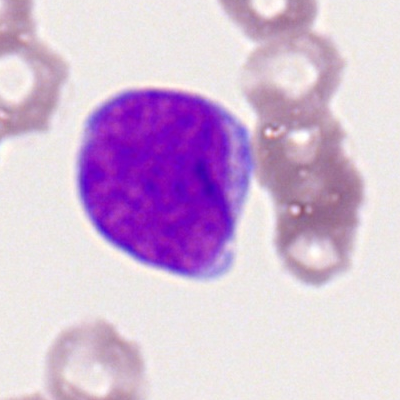Single-cell crop from a peripheral blood smear: myeloid blast.